250×250 px. Bone marrow aspirate smear. MGG-stained: 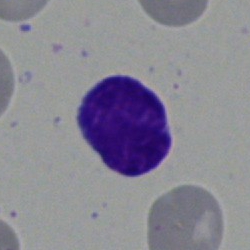
Morphology consistent with a lymphocyte.